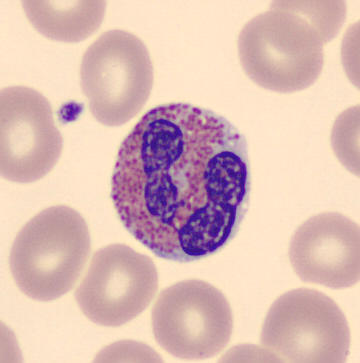 Specimen: peripheral blood film.
Morphological class: eosinophil.
Lineage: myeloid.